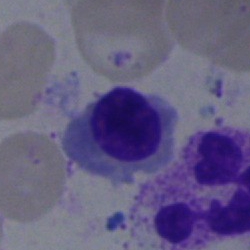Specimen: bone marrow smear.
Morphological class: nucleated red blood cell.